Bone marrow smear.
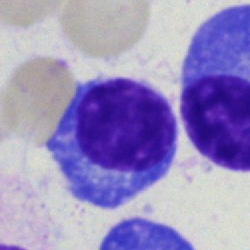

Cell type: plasmacyte.